Bone marrow smear; MGG-stained — 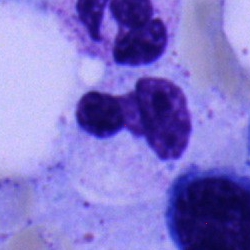

Cell at the center identified as a band-form neutrophil.